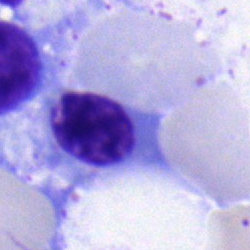Specimen: bone marrow aspirate smear.
Morphological class: normoblast.